Bone marrow aspirate smear
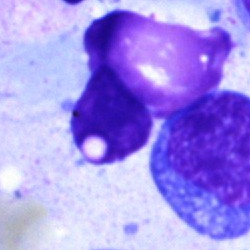Morphology → artefact.